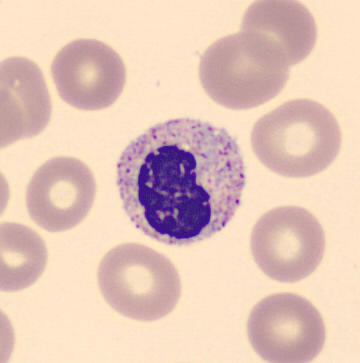 Specimen: peripheral blood film.
Cell type: band-form neutrophil.
Lineage: myeloid.